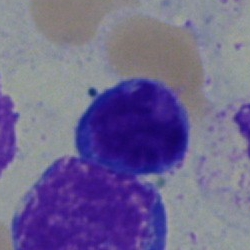

Cell — lymphocyte.